Bone marrow aspirate smear. 250×250 px:
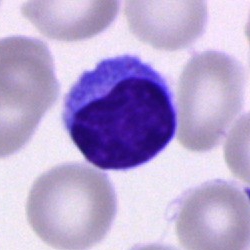
This is a lymphocyte.